Bone marrow smear. Field centered on one cell:
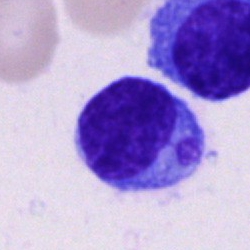Showing a plasmacyte.